Brightfield, 40× oil-immersion objective; bone marrow smear — 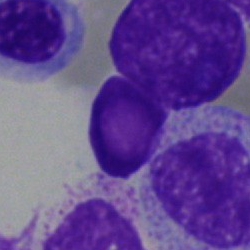 Impression — artifact.